Peripheral blood film — 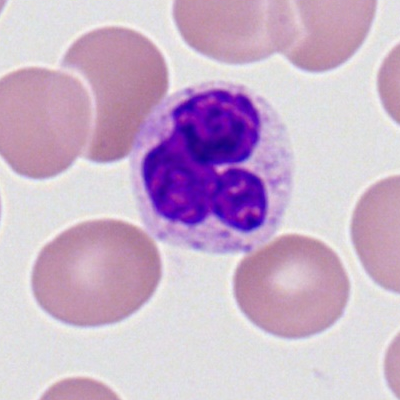
Q: Identify the cell.
A: Polymorphonuclear neutrophil.